Image size 250×250. Single-cell crop. Bone marrow smear:
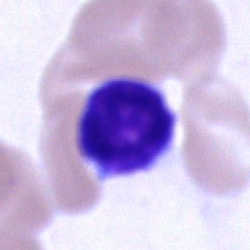 A lymphocyte.